Peripheral blood smear
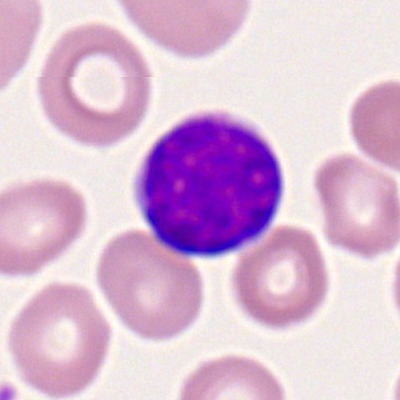
A lymphocyte.